MGG-stained; bone marrow aspirate smear: 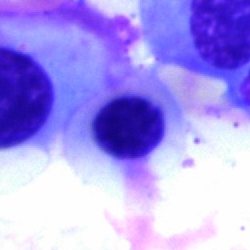

Morphology consistent with a nucleated red blood cell.